Bone marrow aspirate smear — 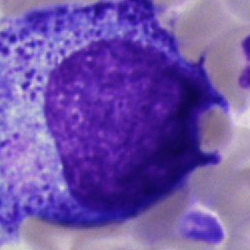 The cell type is progranulocyte.